Brightfield microscopy, 40× oil immersion. Bone marrow aspirate smear. Single-cell crop — 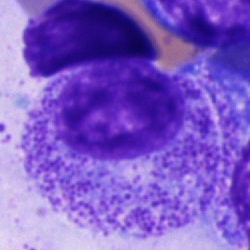Cell at the center identified as a progranulocyte.